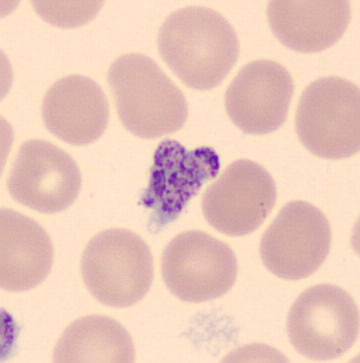
Acquisition: May-Grünwald-Giemsa-stained. Peripheral blood film.
Classification: platelet (thrombocyte).